Bone marrow smear · image size 250×250
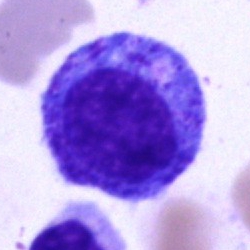{"cell_type": "progranulocyte", "lineage": "myeloid"}